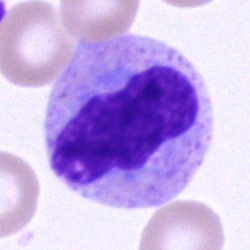Morphology → unidentifiable cell.